Bone marrow smear.
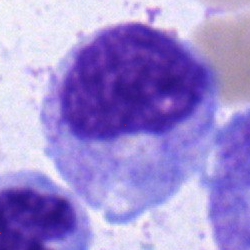Showing a myelocyte.